Bone marrow aspirate smear.
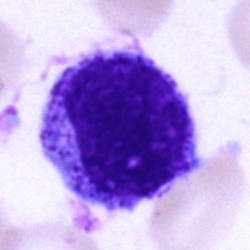

Cell at the center identified as a progranulocyte.